Peripheral blood film.
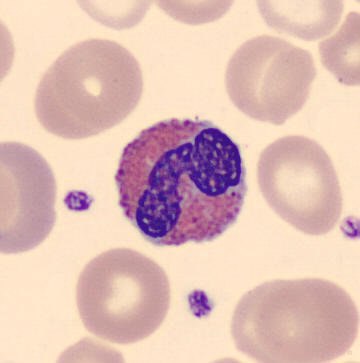 Q: What cell is this?
A: This is an eosinophil.